250 by 250 pixels; bone marrow smear — 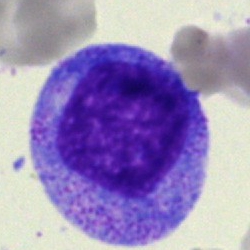 The cell shown is a promyelocyte.